Bone marrow smear — 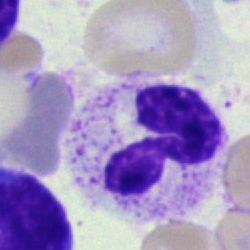A polymorphonuclear neutrophil.